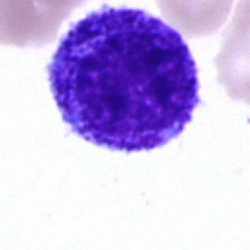Q: What is the morphological classification of this cell?
A: This is a progranulocyte.